Bone marrow aspirate smear.
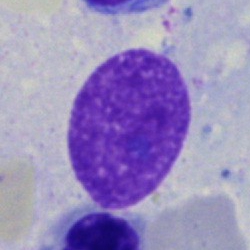 Cell type: artifact.